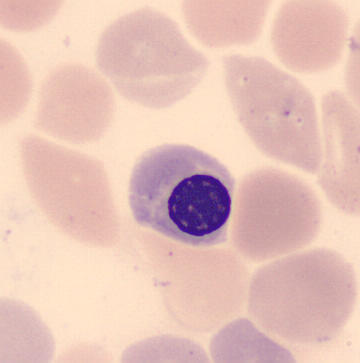
Acquisition: Peripheral blood film · MGG-stained · CellaVision DM96 digital cell image. The cell is nucleated red blood cell.